Bone marrow smear
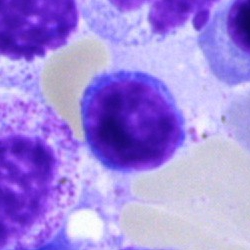

Specimen: bone marrow aspirate smear.
Cell type: lymphocyte.
Lineage: lymphoid.